250 by 250 pixels · bone marrow aspirate smear · cell of interest centered in the field:
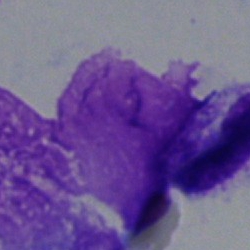 Q: What is shown here?
A: An artifact.